Bone marrow smear; 250×250 px: 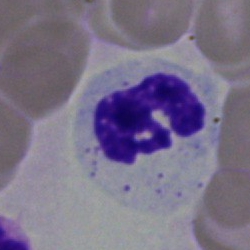 {"cell_type": "polymorphonuclear neutrophil"}